Bone marrow smear
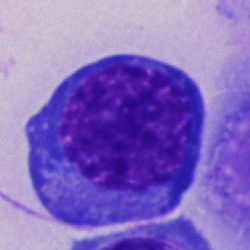Morphology consistent with a nucleated red cell.